Bone marrow aspirate smear: 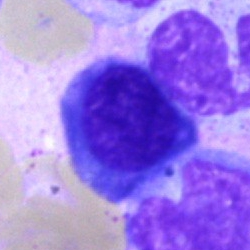 Morphology → nucleated red cell.